Bone marrow smear:
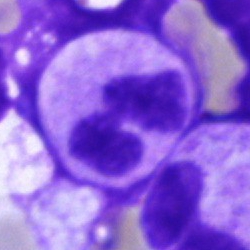

Cell at the center identified as a polymorphonuclear neutrophil.